Bone marrow smear
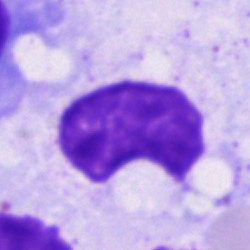

Specimen: bone marrow aspirate smear.
Classification: artifact.